Bone marrow aspirate smear:
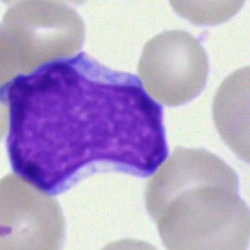 A blast.